40× oil immersion. Bone marrow aspirate smear.
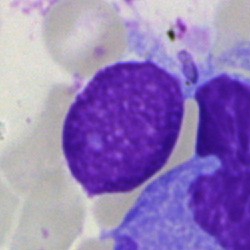Artifact.